Bone marrow aspirate smear:
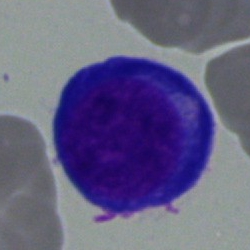

Cell at the center identified as a normoblast.